Bone marrow smear:
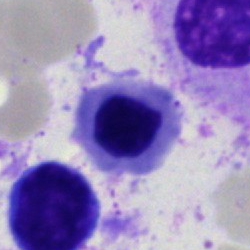

Q: What is shown here?
A: A nucleated red blood cell.